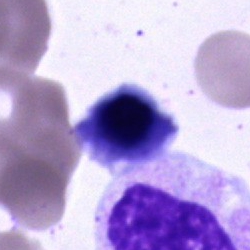
An unidentifiable cell on a bone marrow smear.